Bone marrow smear
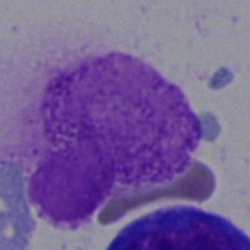

Q: What is shown here?
A: Artefact.